Bone marrow aspirate smear
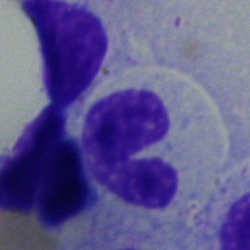
Morphological class = stab cell.